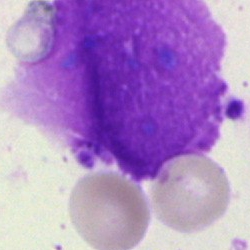
Cell: artifact.